Bone marrow smear; May-Grünwald-Giemsa stain:
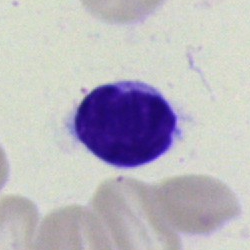 The cell shown is a lymphocyte.